Pappenheim-stained. Bone marrow aspirate smear:
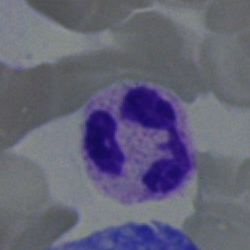The cell is polymorphonuclear neutrophil.